Bone marrow smear — 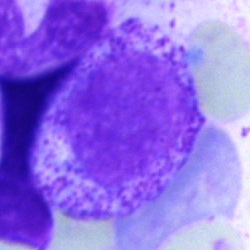
The cell is myelocyte.